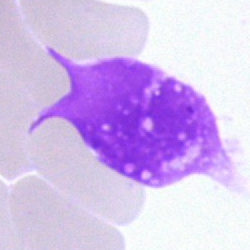Morphology consistent with an artefact.